Bone marrow smear:
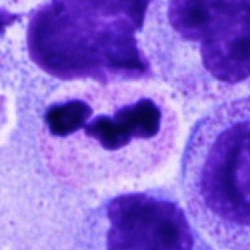 A neutrophil (segmented).